Bone marrow smear; 250×250 px: 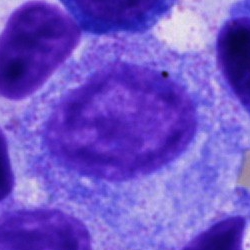
Cell = progranulocyte.